Peripheral blood smear: 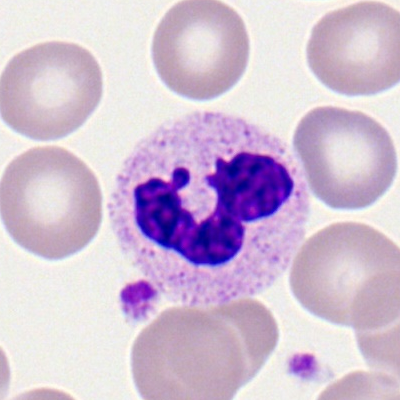 Classification — segmented neutrophil.